Bone marrow aspirate smear.
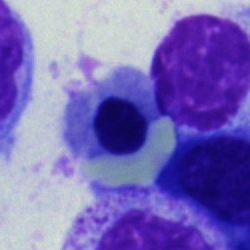
Q: What cell is this?
A: A nucleated red cell.